Bone marrow aspirate smear — 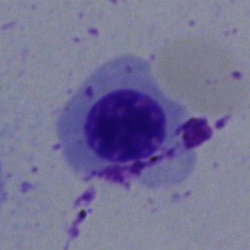The cell shown is an erythroblast.